Bone marrow smear: 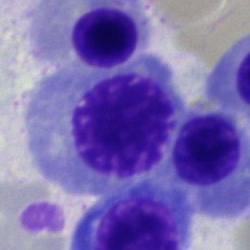 {"cell_type": "nucleated red cell"}